Bone marrow smear — 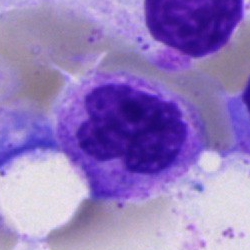

The morphological class is polymorphonuclear neutrophil.